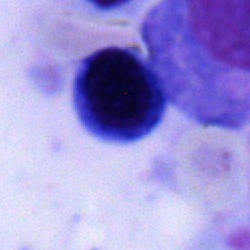
A normoblast.